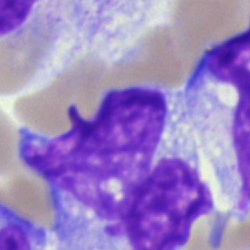Cell — monocyte.